Brightfield, 40× oil-immersion objective · bone marrow aspirate smear · MGG-stained: 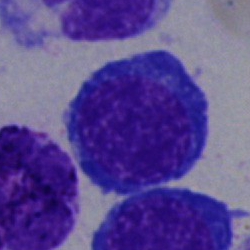
A normoblast.